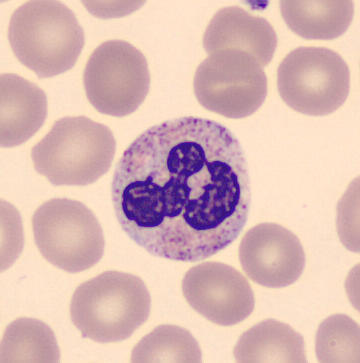Image: MGG-stained.
Specimen: peripheral blood film.
Morphological class: segmented neutrophil.
Lineage: myeloid.